250×250 · bone marrow aspirate smear — 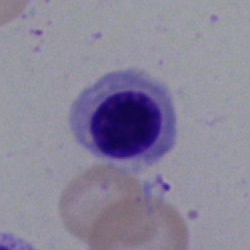
Specimen: bone marrow aspirate smear.
Cell: nucleated red cell.
Lineage: erythroid.